Bone marrow aspirate smear: 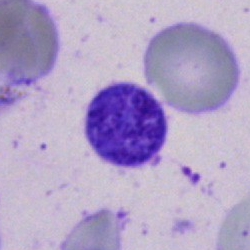Cell = artefact.